250×250 · bone marrow smear: 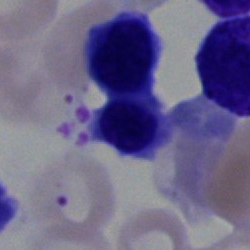Specimen: bone marrow smear.
Classification: normoblast.
Lineage: erythroid.